Bone marrow aspirate smear.
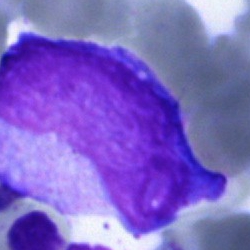 Impression — immature lymphocyte.